Bone marrow aspirate smear: 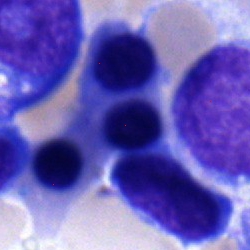

Morphology → normoblast.